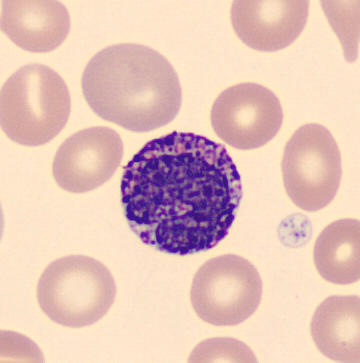 Peripheral blood smear.
Morphology consistent with a basophil.